250×250; bone marrow aspirate smear: 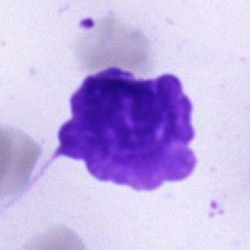
Specimen: bone marrow smear.
Classification: artifact.